Bone marrow smear · image size 250×250.
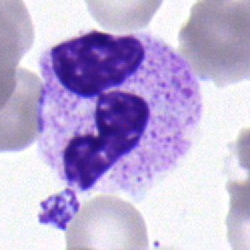
This is a polymorphonuclear neutrophil.